Peripheral blood film — 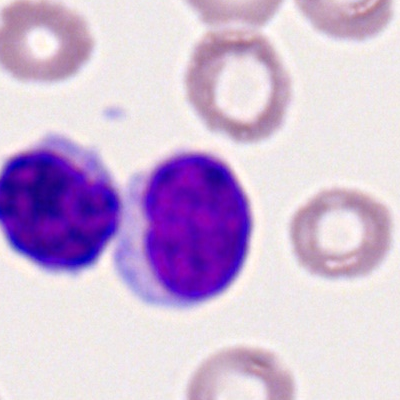

The cell shown is a typical lymphocyte.